Bone marrow aspirate smear:
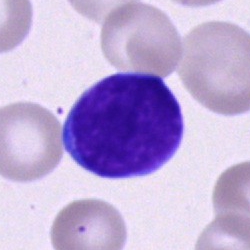Cell: lymphocyte.